Bone marrow aspirate smear — 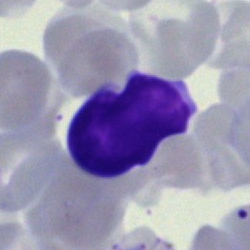Showing an artifact.